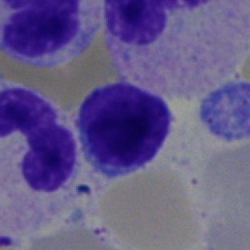A lymphocyte on a bone marrow smear.